Bone marrow smear
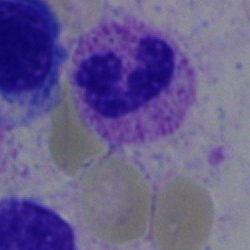
A segmented neutrophil.